Brightfield, 40× oil-immersion objective; bone marrow aspirate smear; May-Grünwald-Giemsa/Pappenheim stain:
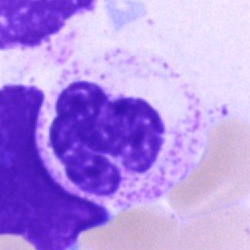Showing a polymorphonuclear neutrophil.